Bone marrow smear — 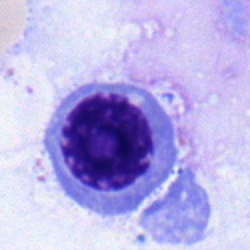

A nucleated red cell.